Bone marrow smear; 250×250.
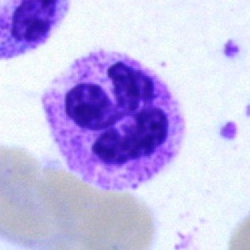

Q: What is the morphological classification of this cell?
A: This is a segmented neutrophil.